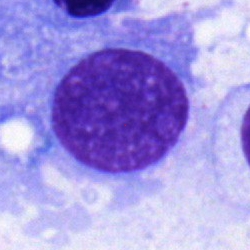Impression → plasmacyte.